Bone marrow aspirate smear; cropped around one cell — 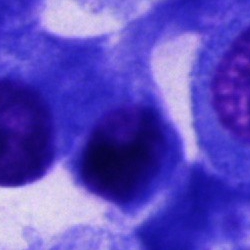 Q: Identify the cell.
A: A cell not matching the other categories.